Bone marrow smear:
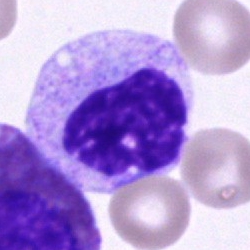 Morphological class — unidentifiable cell.